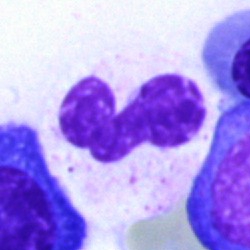Morphological class — polymorphonuclear neutrophil.